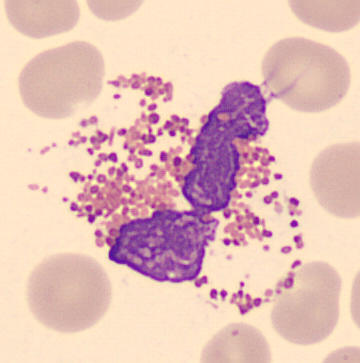Image: Single-cell crop · peripheral blood smear · image size 360×363. Classification: eosinophilic granulocyte.